Bone marrow aspirate smear
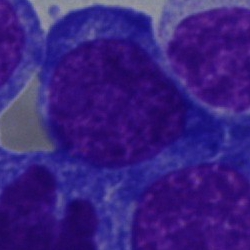 Proerythroblast.